Peripheral blood film — 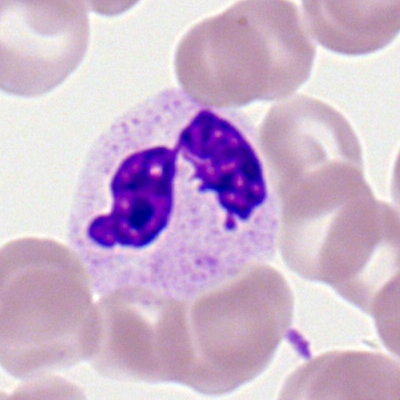
Q: Which cell type is shown here?
A: A polymorphonuclear neutrophil.